Bone marrow aspirate smear · single-cell crop
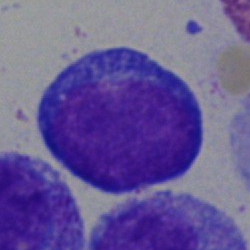 Showing a pronormoblast.